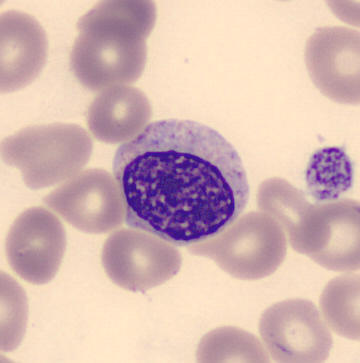Peripheral blood film, cell at the center — myelocyte.